Bone marrow smear
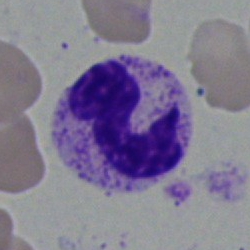

Q: Which cell type is shown here?
A: A stab cell.